Bone marrow smear. Brightfield, 40× oil-immersion objective:
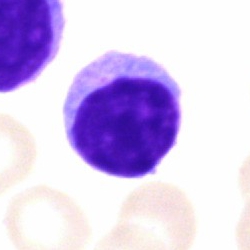
The classification is lymphocyte.